Bone marrow aspirate smear:
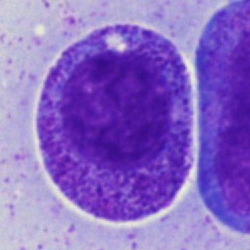A progranulocyte.